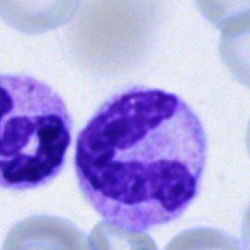A polymorphonuclear neutrophil on a bone marrow smear.